Bone marrow aspirate smear.
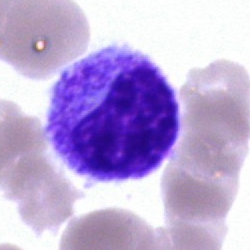
Morphology consistent with a metamyelocyte.